Bone marrow aspirate smear: 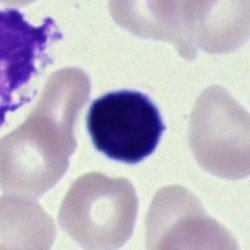 {"cell_type": "lymphocyte", "lineage": "lymphoid"}